Bone marrow aspirate smear — 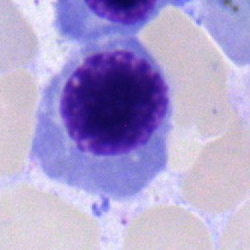Morphological class: nucleated red cell.